Peripheral blood smear.
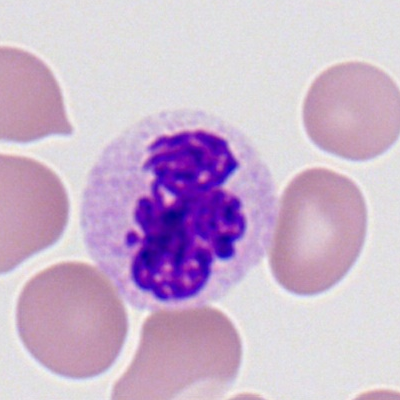 Specimen: peripheral blood film.
Cell type: segmented neutrophil.